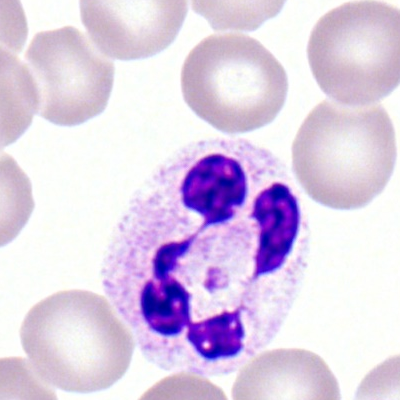
Q: What is the morphological classification of this cell?
A: It is a polymorphonuclear neutrophil.